Bone marrow smear · image size 250×250:
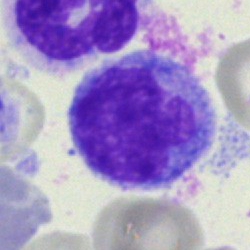The cell is monocyte.